Bone marrow smear. Brightfield, 40× oil-immersion objective
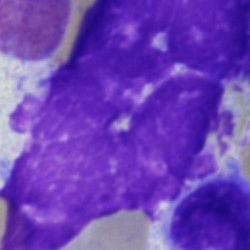
Q: What is shown here?
A: It is an artifact.